Bone marrow aspirate smear
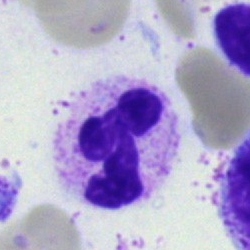
Impression → polymorphonuclear neutrophil.